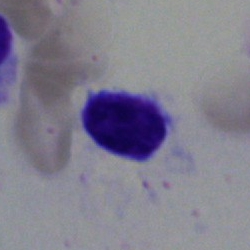

Classification — lymphocyte.